Bone marrow aspirate smear.
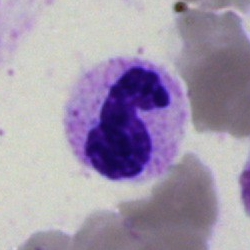
Specimen: bone marrow aspirate smear.
Cell: neutrophil (segmented).